Bone marrow smear — 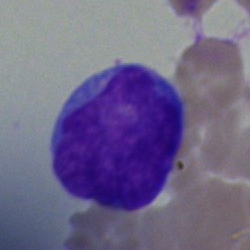

{"cell_type": "blast"}